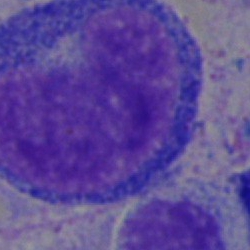Morphological class = progranulocyte.